Bone marrow smear; 40× objective, oil immersion — 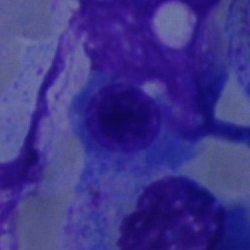
Specimen: bone marrow aspirate smear.
Classification: erythroblast.
Lineage: erythroid.